Bone marrow aspirate smear — 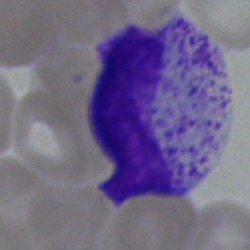

The cell shown is a metamyelocyte.